250×250 px. Bone marrow smear.
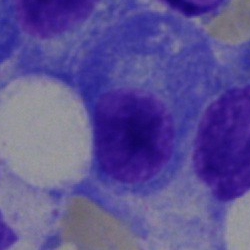A plasma cell.